Bone marrow aspirate smear:
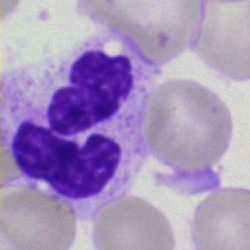
Cell — segmented neutrophil.